Bone marrow aspirate smear: 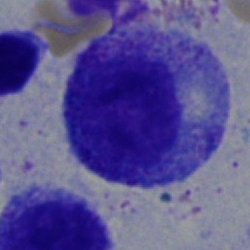Morphology consistent with a myelocyte.